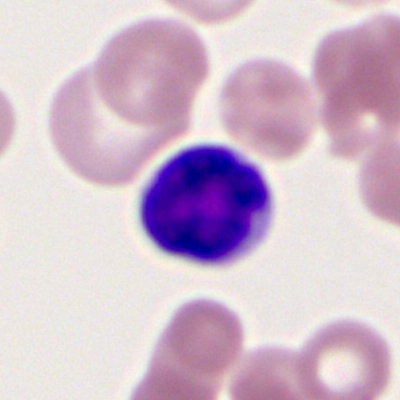
{"cell_type": "lymphocyte", "lineage": "lymphoid"}